Peripheral blood film — 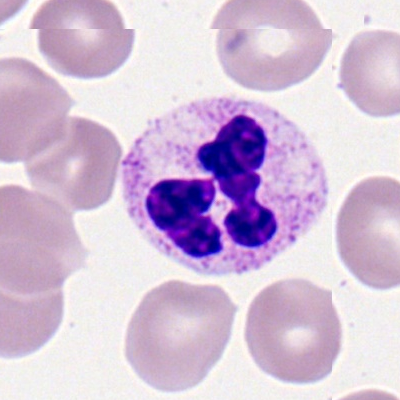This is a neutrophil (segmented).